Bone marrow smear:
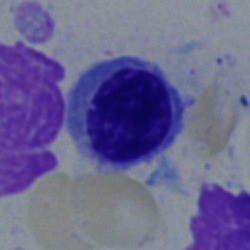

The cell type is erythroblast.